MGG-stained · bone marrow aspirate smear · 250×250 px:
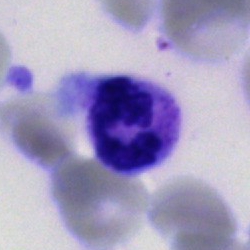

The cell shown is a segmented neutrophil.